Bone marrow aspirate smear. 250 by 250 pixels. May-Grünwald-Giemsa stain:
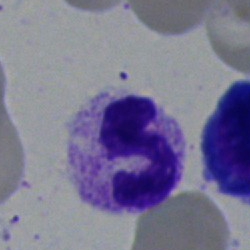
Cell at the center identified as a neutrophil (segmented).